Peripheral blood film
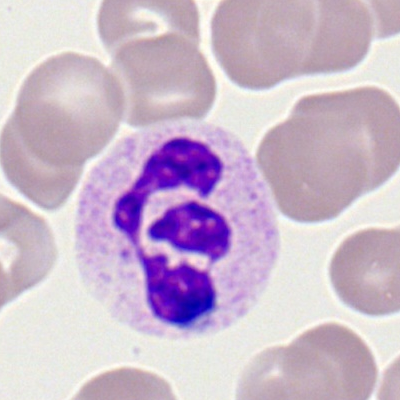

Cell type = polymorphonuclear neutrophil.